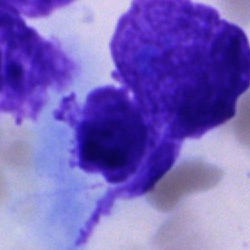
Bone marrow aspirate smear, cell at the center — artifact.